Brightfield, 40× oil-immersion objective; bone marrow smear
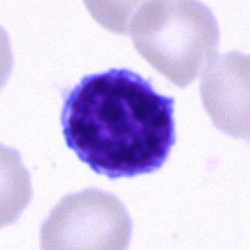 A lymphocyte.